Bone marrow smear
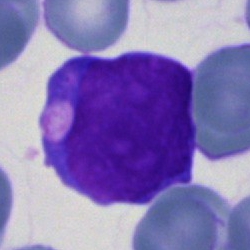
Morphology → blast cell.